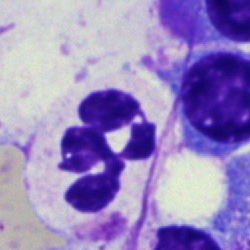 Impression → polymorphonuclear neutrophil.